Single-cell crop · bone marrow smear · May-Grünwald-Giemsa stain — 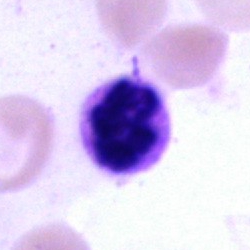
This is an eosinophil.